Bone marrow smear; 250 by 250 pixels; Pappenheim-stained — 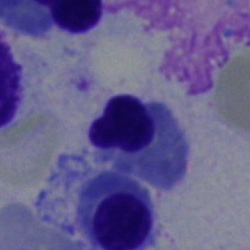

Classification = nucleated red blood cell.